Bone marrow aspirate smear: 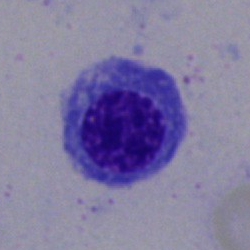
Classification — erythroblast.